Cropped around one cell · bone marrow aspirate smear: 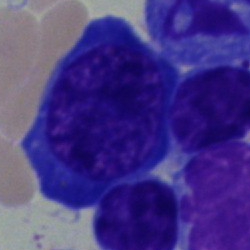 Cell = nucleated red blood cell.